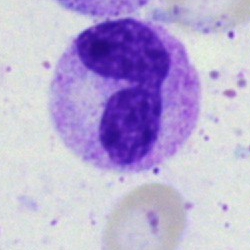Cell type: neutrophil (segmented).